Peripheral blood film:
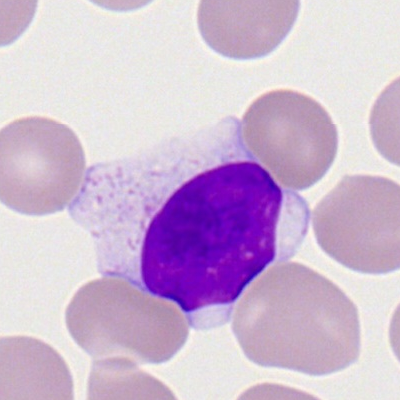

Cell type — typical lymphocyte.